MGG-stained. Cropped around one cell. Bone marrow aspirate smear:
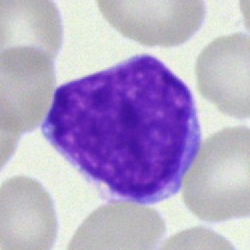
The cell type is blast cell.